Bone marrow smear
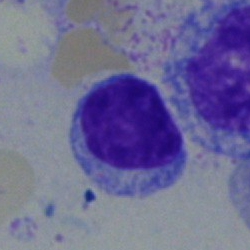
Morphological class = lymphocyte.